Bone marrow aspirate smear.
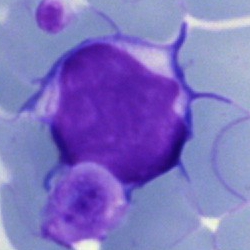The cell shown is an artifact.